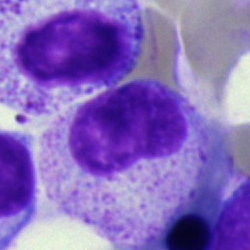

Q: Identify the cell.
A: This is a stab cell.